Bone marrow smear
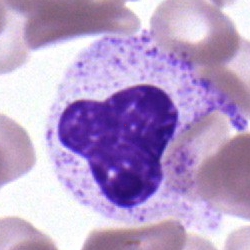 Q: Identify the cell.
A: It is a polymorphonuclear neutrophil.